Bone marrow aspirate smear: 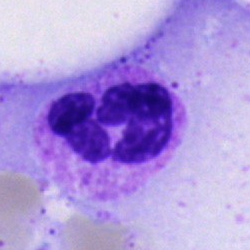 Morphology — segmented neutrophil.